Image size 250×250; bone marrow smear
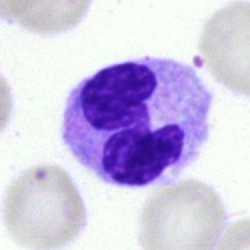
Q: Identify the cell.
A: Segmented neutrophil.